Bone marrow smear.
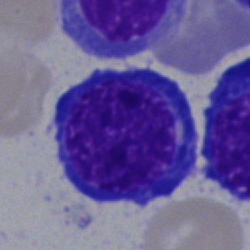 The cell shown is a normoblast.